Cropped around one cell; bone marrow aspirate smear.
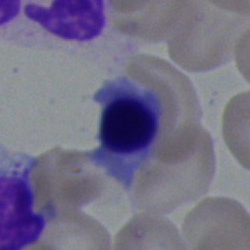

Classification = normoblast.